Bone marrow aspirate smear.
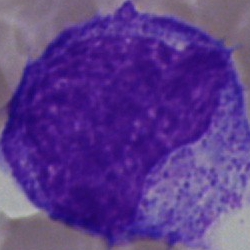 Specimen: bone marrow aspirate smear.
Cell type: promyelocyte.